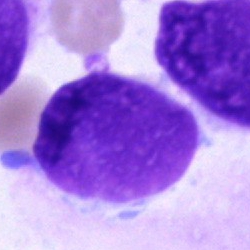Cell type = artifact.